Bone marrow smear
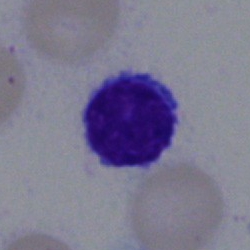

Classification: lymphocyte.